Bone marrow smear.
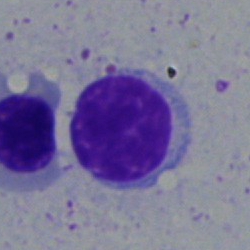 Specimen: bone marrow smear.
Morphological class: lymphocyte.